Bone marrow aspirate smear. Brightfield, 40× oil-immersion objective
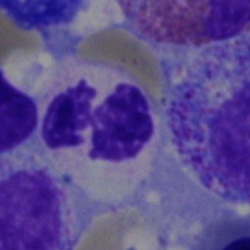

Q: Identify the cell.
A: Segmented neutrophil.